Bone marrow aspirate smear. Brightfield, 40× oil-immersion objective:
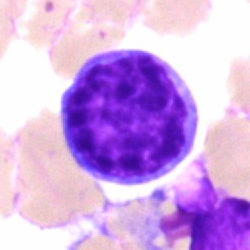 Cell — lymphocyte.